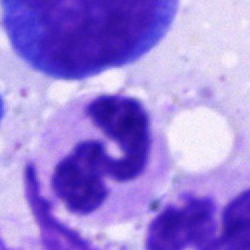 Classification — neutrophil (segmented).